Peripheral blood smear.
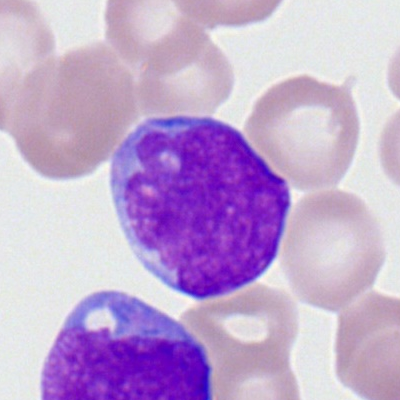

A myeloblast.